Bone marrow aspirate smear.
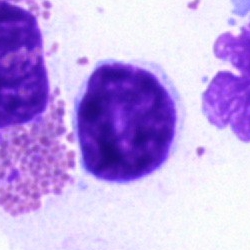
This is a lymphocyte.